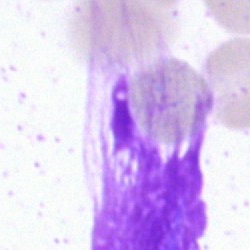 Q: What is shown here?
A: An artifact.